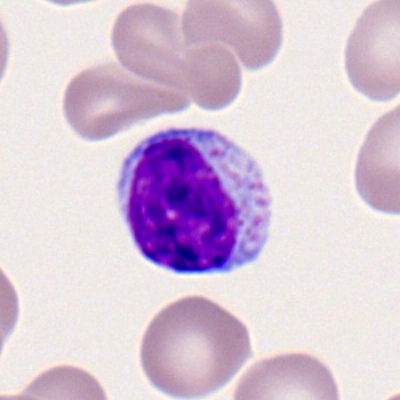Cell at the center identified as a lymphocyte.